Bone marrow smear. 250×250.
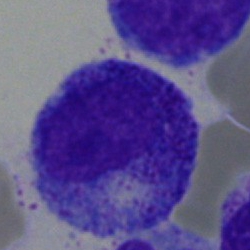

Impression → promyelocyte.